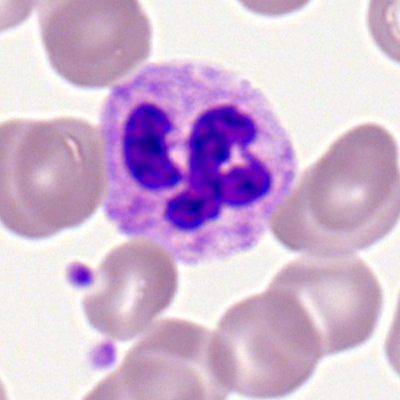 Single-cell crop from a peripheral blood smear: neutrophil (segmented).